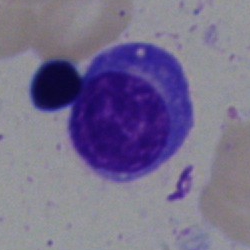
Plasma cell.